Peripheral blood smear: 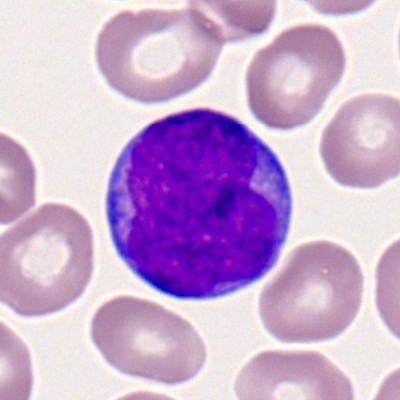

Cell — myeloblast.